Bone marrow aspirate smear: 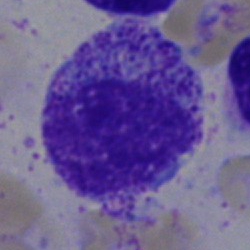 Impression → myelocyte.